Bone marrow aspirate smear — 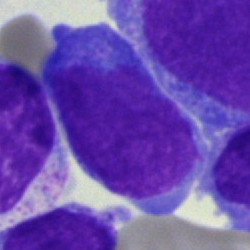Morphological class — blast.